Bone marrow aspirate smear. 40× objective, oil immersion. 250 by 250 pixels: 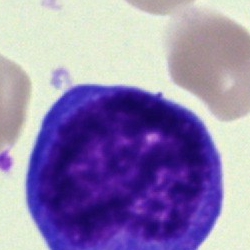 Specimen: bone marrow smear.
Classification: pronormoblast.
Lineage: erythroid.